Bone marrow aspirate smear — 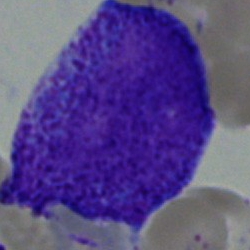

The classification is promyelocyte.